250×250 px · cell of interest centered in the field · bone marrow aspirate smear — 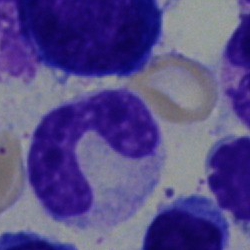 Cell = neutrophil (band).